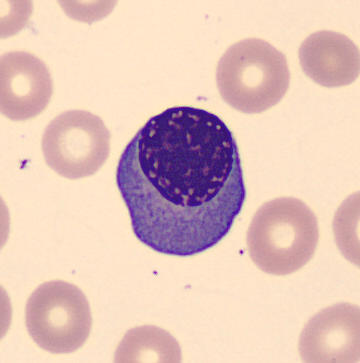
Classification: nucleated red cell. Peripheral blood film.